250 by 250 pixels · brightfield microscopy, 40× oil immersion · bone marrow aspirate smear:
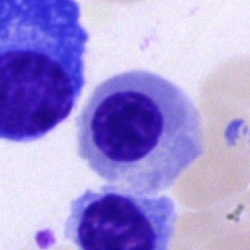
Morphology consistent with an erythroblast.